Bone marrow smear:
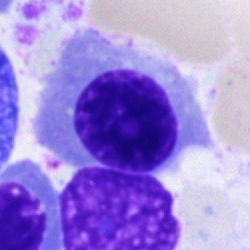
The cell is nucleated red blood cell.